40× oil immersion · single-cell crop · bone marrow aspirate smear: 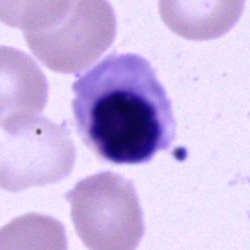
Specimen: bone marrow smear.
Cell: nucleated red blood cell.
Lineage: erythroid.